250 by 250 pixels; bone marrow smear.
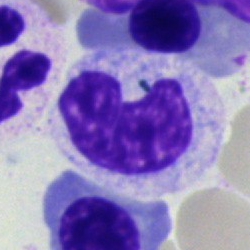

A band neutrophil.